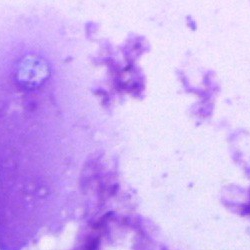
Morphological class = artifact.